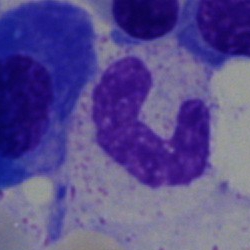 The cell is neutrophil (band).